40× oil immersion; bone marrow smear; Pappenheim-stained — 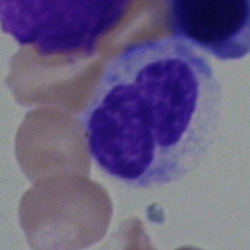The cell is stab cell.